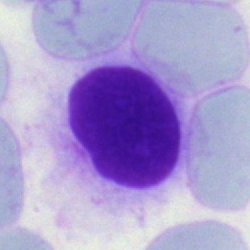
Cell at the center identified as an artefact.